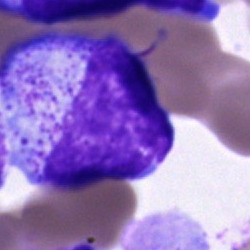 Q: What is shown here?
A: A promyelocyte.